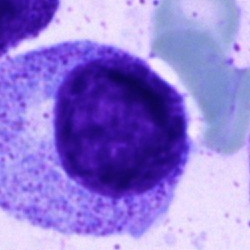
Q: What is shown here?
A: It is a promyelocyte.